Bone marrow aspirate smear · single-cell crop:
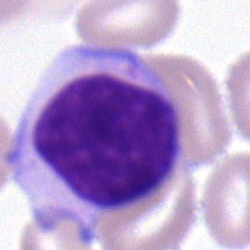 The morphological class is lymphocyte.